Peripheral blood film.
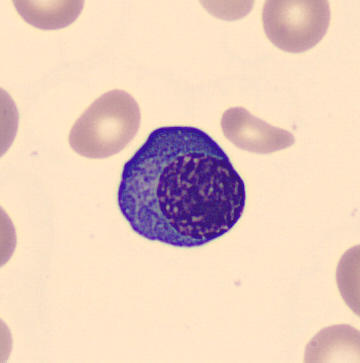
Q: What is shown here?
A: A nucleated red blood cell.